May-Grünwald-Giemsa stain · bone marrow smear — 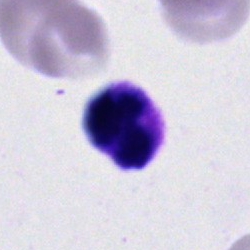
Morphology consistent with a polymorphonuclear neutrophil.